Field centered on one cell; bone marrow aspirate smear: 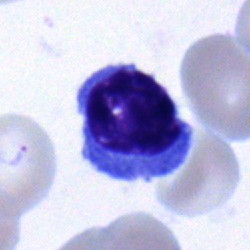Morphology consistent with a lymphocyte.